Bone marrow aspirate smear — 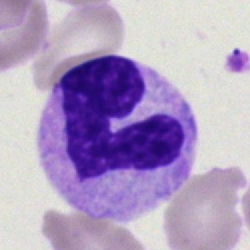
Impression → stab cell.